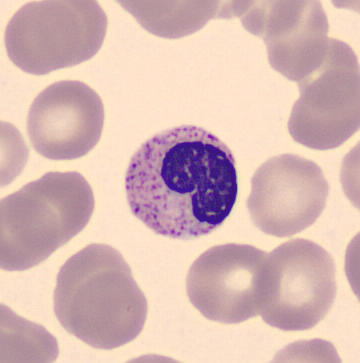 Single-cell crop from a peripheral blood smear: stab cell.